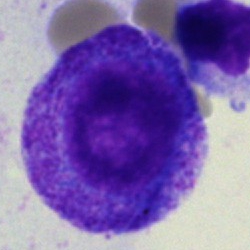

Classification — promyelocyte.